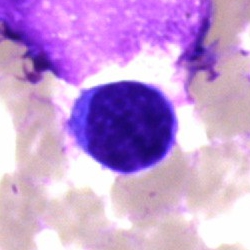 Specimen: bone marrow smear.
Morphological class: lymphocyte.
Lineage: lymphoid.